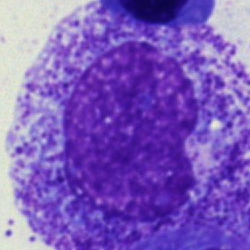

Impression — metamyelocyte.